Bone marrow aspirate smear.
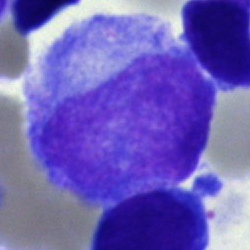
Morphology → progranulocyte.